Bone marrow smear
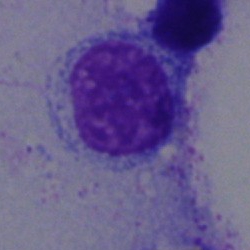
Cell: lymphocyte.